Bone marrow aspirate smear
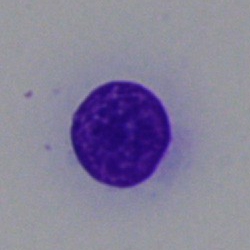Cell at the center identified as an artefact.